Bone marrow smear.
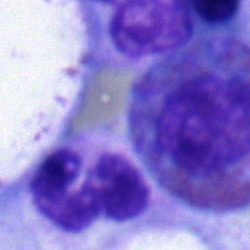 Morphology consistent with a band neutrophil.